250 by 250 pixels; bone marrow smear; cropped around one cell.
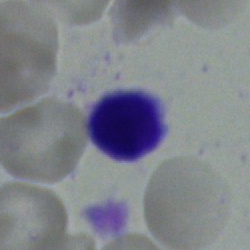

Classification — lymphocyte.